Bone marrow smear.
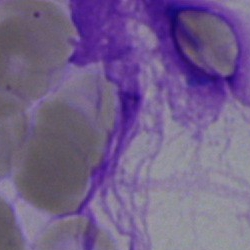

Classification — artefact.